Romanowsky-stained. Peripheral blood film
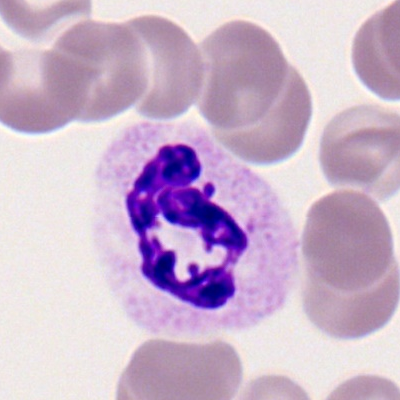
Cell — segmented neutrophil.